Peripheral blood smear:
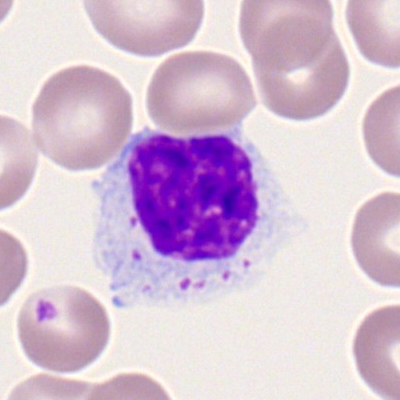
Specimen: peripheral blood smear.
Morphological class: lymphocyte.